Bone marrow aspirate smear · Pappenheim-stained:
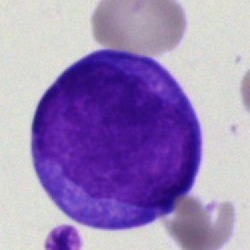 Cell = blast cell.